Cropped around one cell; bone marrow smear — 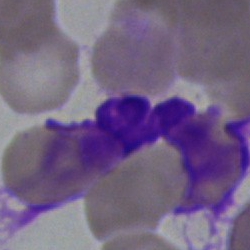The cell is artifact.